Bone marrow smear. Field centered on one cell — 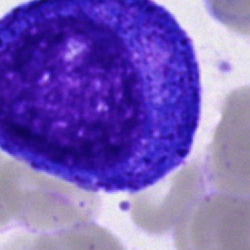
Showing a promyelocyte.